250 by 250 pixels; single-cell crop; bone marrow aspirate smear.
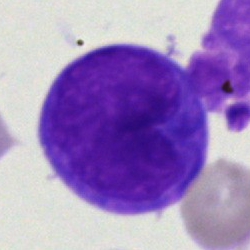Blast cell.